Bone marrow aspirate smear
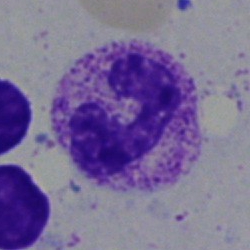

Q: Identify the cell.
A: This is a neutrophil (segmented).